Bone marrow smear · single-cell crop — 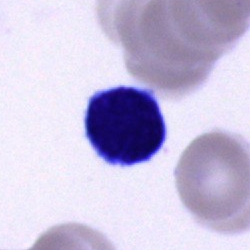

Specimen: bone marrow aspirate smear.
Morphological class: lymphocyte.
Lineage: lymphoid.